MGG-stained; bone marrow smear — 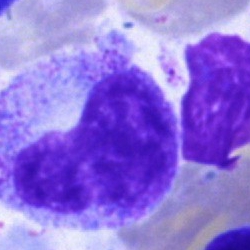

Specimen: bone marrow smear.
Cell: metamyelocyte.
Lineage: myeloid.